Bone marrow aspirate smear: 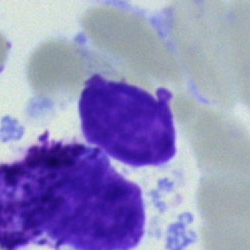
Cell type — artefact.